Bone marrow aspirate smear. Brightfield, 40× oil-immersion objective:
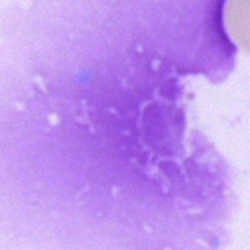

An artefact.